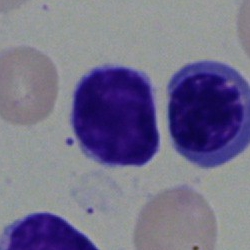Q: Which cell type is shown here?
A: It is a lymphocyte.